Field centered on one cell · bone marrow aspirate smear · May-Grünwald-Giemsa stain.
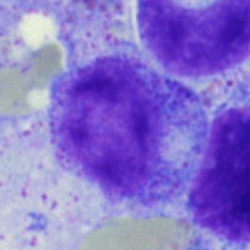
This is a myelocyte.